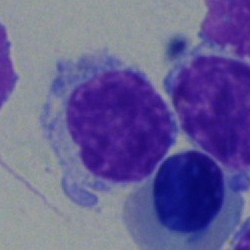Q: Which cell type is shown here?
A: This is a lymphocyte.